Bone marrow aspirate smear; single-cell crop
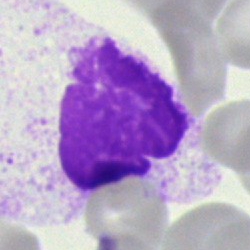
The cell is myelocyte.